Peripheral blood smear:
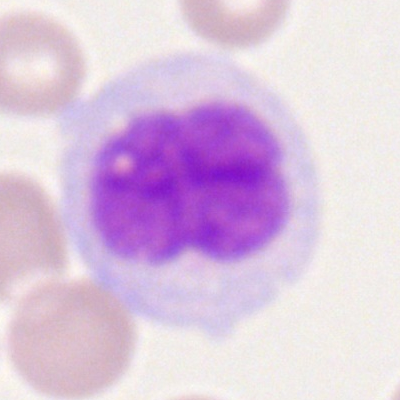 Showing a monocyte.